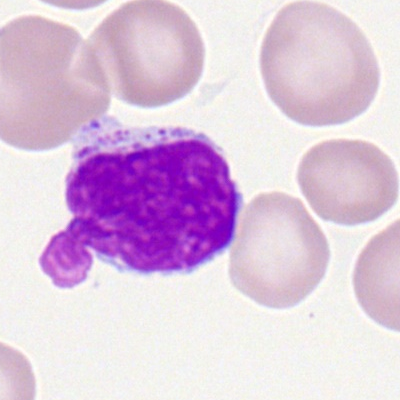
Peripheral blood smear showing a typical lymphocyte.